Peripheral blood film — 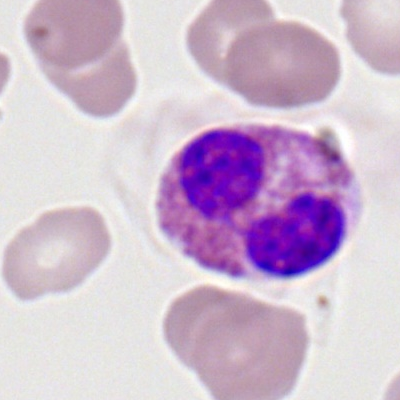
The cell shown is an eosinophilic granulocyte.